Field centered on one cell · Romanowsky-type stain · peripheral blood smear — 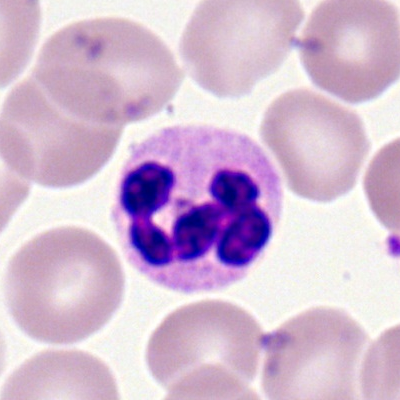Q: What type of cell is this?
A: This is a segmented neutrophil.